Bone marrow aspirate smear
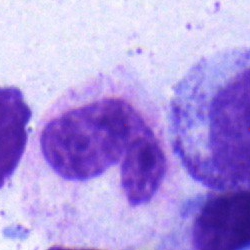

A stab cell.